Bone marrow smear: 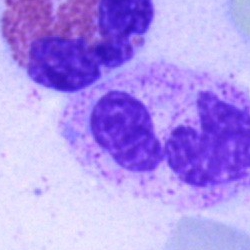 A polymorphonuclear neutrophil.